Bone marrow smear: 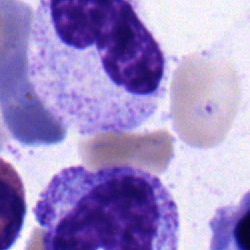
Specimen: bone marrow smear.
Morphological class: polymorphonuclear neutrophil.